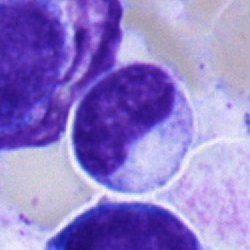 Cell type: metamyelocyte.